Bone marrow aspirate smear · 40× objective, oil immersion.
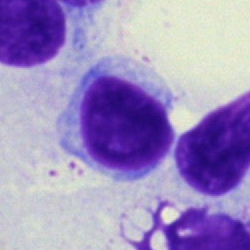Cell type: lymphocyte.